Bone marrow aspirate smear:
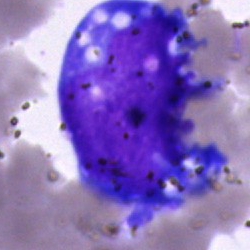Cell type: blast.